Bone marrow aspirate smear. Brightfield, 40× oil-immersion objective
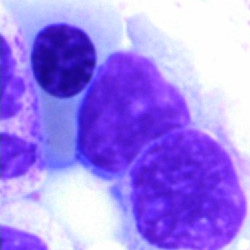
Specimen: bone marrow aspirate smear.
Cell: lymphocyte.